Bone marrow smear — 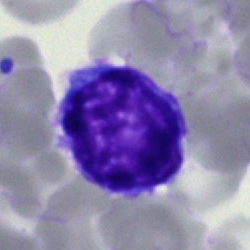 A lymphocyte.